Bone marrow aspirate smear. Brightfield, 40× oil-immersion objective
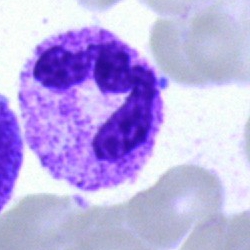 Showing a polymorphonuclear neutrophil.